Bone marrow smear.
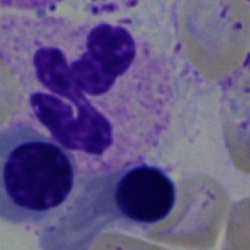 Specimen: bone marrow smear.
Cell: segmented neutrophil.